Bone marrow smear; May-Grünwald-Giemsa/Pappenheim stain.
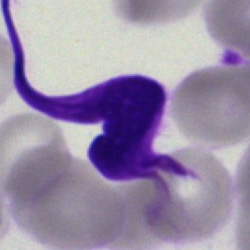Q: What is shown here?
A: This is an artifact.